Bone marrow smear — 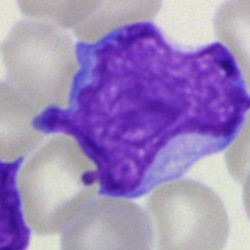 The cell shown is a blast.